Bone marrow smear · field centered on one cell — 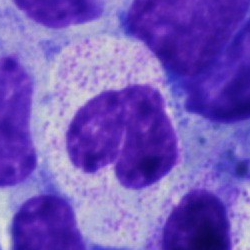{"cell_type": "neutrophil (segmented)", "lineage": "myeloid"}